Bone marrow aspirate smear: 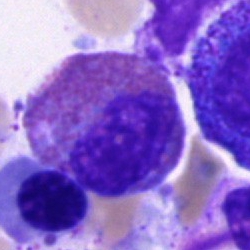An eosinophil.